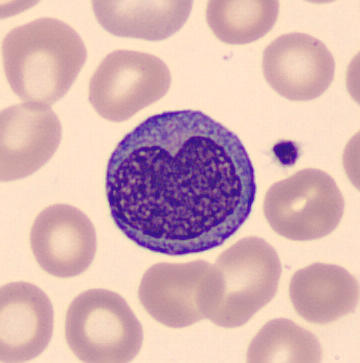

Image: Peripheral blood film · 360×363.

The cell shown is a monocyte.